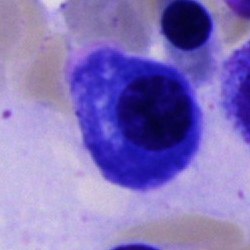Cell type — plasmacyte.